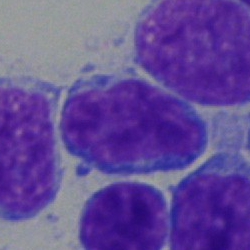
A lymphocyte.